Pappenheim-stained. Bone marrow smear. 250×250: 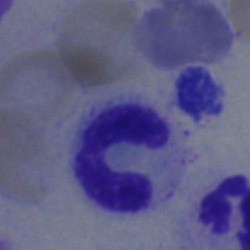Cell type — neutrophil (segmented).